Bone marrow aspirate smear — 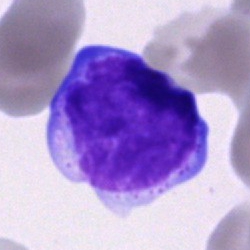

Impression — blast.